Bone marrow aspirate smear
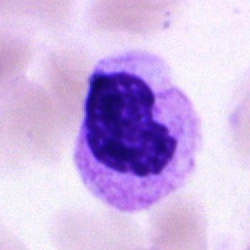

Showing a polymorphonuclear neutrophil.